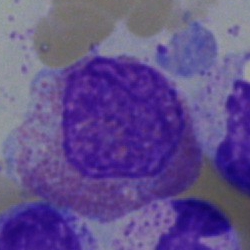

Morphology — eosinophilic granulocyte.